Cell of interest centered in the field · peripheral blood smear · Romanowsky stain:
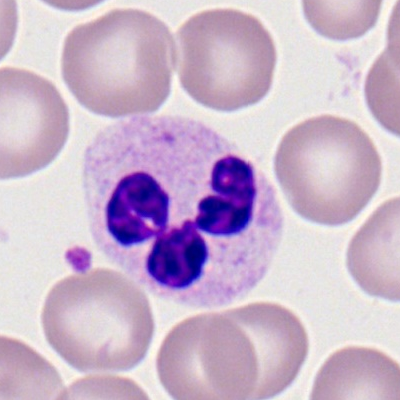
Q: Which cell type is shown here?
A: It is a segmented neutrophil.